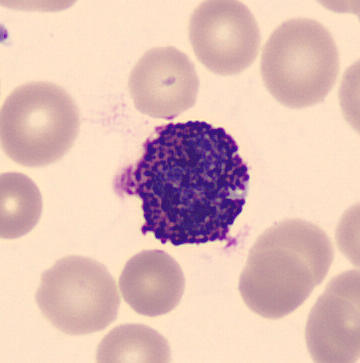

Morphological class = basophilic granulocyte.
360×363 px · automated cell imaging (CellaVision DM96) · peripheral blood smear.